Brightfield, 40× oil-immersion objective · bone marrow smear · May-Grünwald-Giemsa/Pappenheim stain — 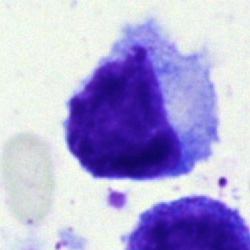Showing a lymphocyte.